Bone marrow smear. Cropped around one cell: 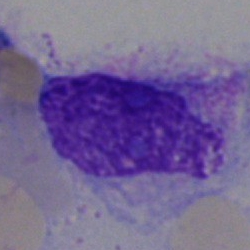 Artifact.